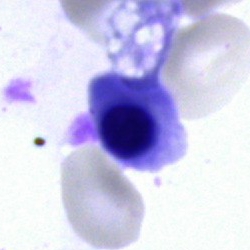Morphology consistent with an erythroblast.